Cell of interest centered in the field. Pappenheim-stained. Bone marrow smear
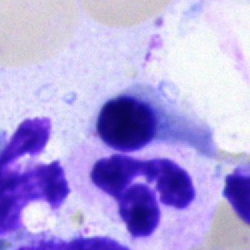

Cell: polymorphonuclear neutrophil.